Bone marrow aspirate smear
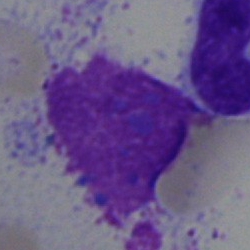
Classification — artifact.